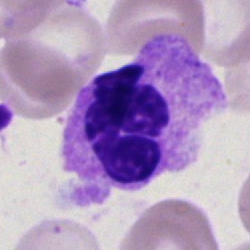

Q: Identify the cell.
A: Polymorphonuclear neutrophil.